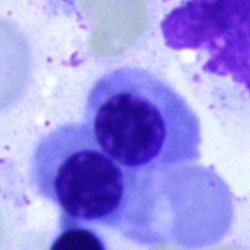Q: What cell is this?
A: Nucleated red cell.